Brightfield microscopy, 40× oil immersion. Bone marrow aspirate smear — 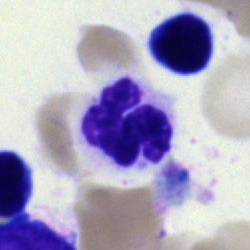 Cell = polymorphonuclear neutrophil.